Bone marrow aspirate smear.
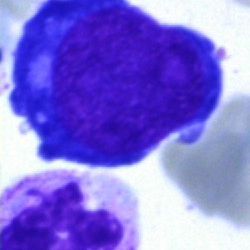Q: Which cell type is shown here?
A: This is a proerythroblast.